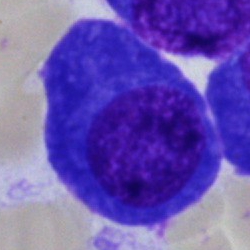 This is a plasmacyte.